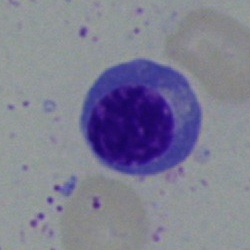 Bone marrow aspirate smear, cell at the center — nucleated red blood cell.